Pappenheim-stained; cell of interest centered in the field; bone marrow smear.
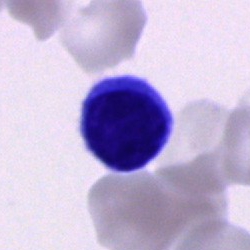 Q: What is shown here?
A: It is an unidentifiable cell.